Bone marrow aspirate smear
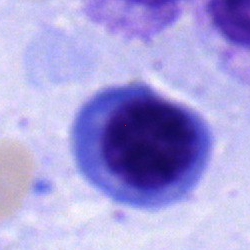 Q: What type of cell is this?
A: A normoblast.